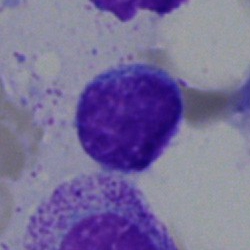 Impression — lymphocyte.